40× oil immersion · bone marrow aspirate smear: 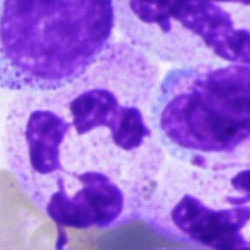 The morphological class is segmented neutrophil.